Bone marrow aspirate smear — 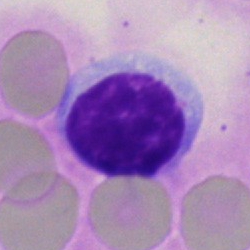
{"cell_type": "lymphocyte", "lineage": "lymphoid"}